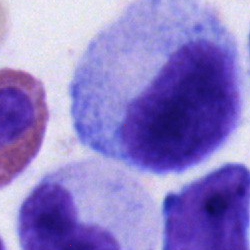A promyelocyte on a bone marrow smear.